Bone marrow smear: 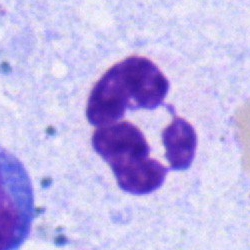

Specimen: bone marrow smear.
Morphological class: segmented neutrophil.
Lineage: myeloid.